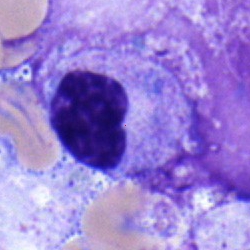

Bone marrow smear showing a metamyelocyte.